Bone marrow aspirate smear: 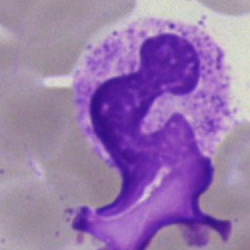This is an artifact.